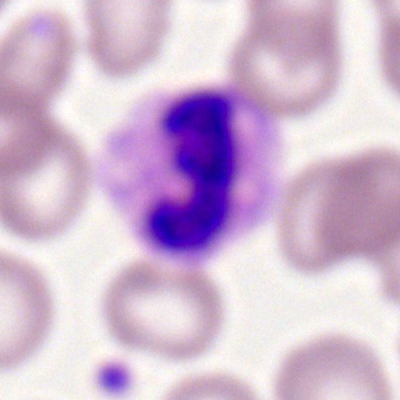
Classification: polymorphonuclear neutrophil.